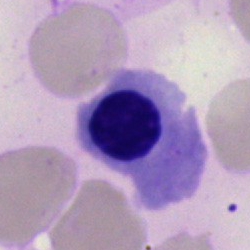Impression — erythroblast.